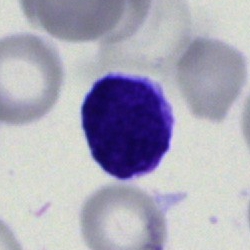This is a blast cell.